40× objective, oil immersion. Bone marrow aspirate smear — 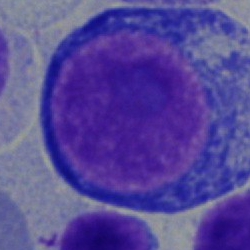The cell is pronormoblast.